Bone marrow smear
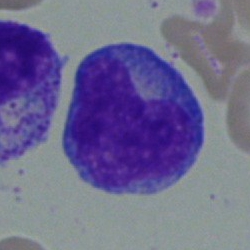

Specimen: bone marrow smear.
Cell: blast cell.